40× oil immersion; bone marrow aspirate smear; May-Grünwald-Giemsa/Pappenheim stain
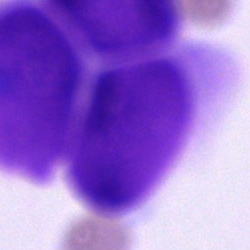 Specimen: bone marrow aspirate smear.
Morphological class: artefact.